MGG-stained. Bone marrow aspirate smear:
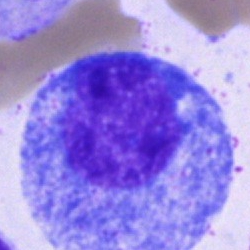 Morphology consistent with a promyelocyte.